Bone marrow aspirate smear — 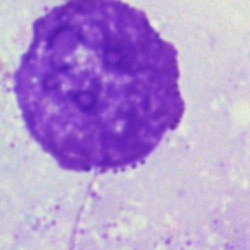 Morphological class = artefact.